Bone marrow aspirate smear.
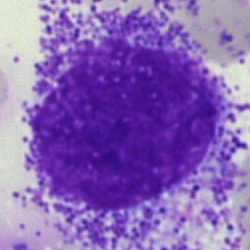
The cell is artifact.